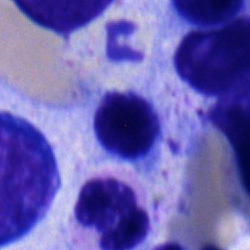
Cell — nucleated red cell.